Bone marrow aspirate smear; cropped around one cell:
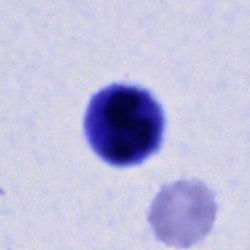 Q: What is shown here?
A: Unidentifiable cell.